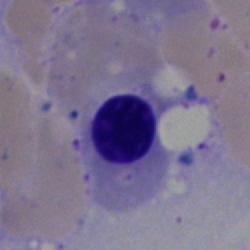Impression — erythroblast.